Bone marrow smear; 250×250 px
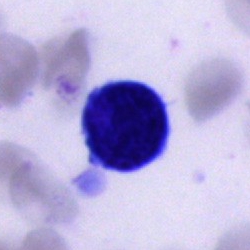

The cell is lymphocyte.